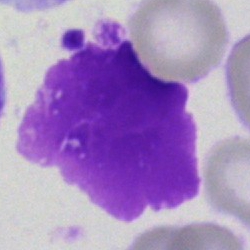 Bone marrow aspirate smear, cell at the center — artefact.